Bone marrow aspirate smear — 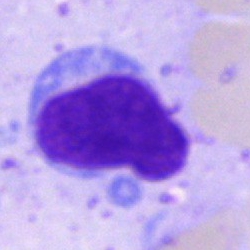 Morphological class — lymphocyte.